Bone marrow aspirate smear
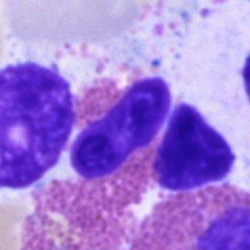

An eosinophil.